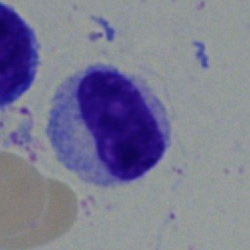This is a metamyelocyte.